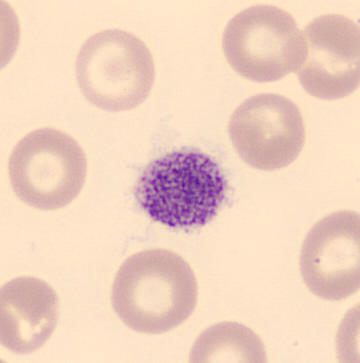Preparation: Peripheral blood smear. 360 by 363 pixels. Morphological class = platelet (thrombocyte).